Bone marrow smear. Brightfield microscopy, 40× oil immersion. Pappenheim-stained: 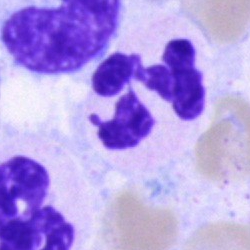

{"cell_type": "polymorphonuclear neutrophil", "lineage": "myeloid"}